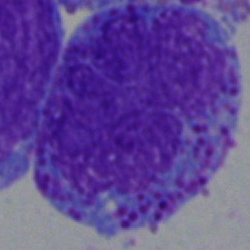

Impression → promyelocyte.